Bone marrow smear
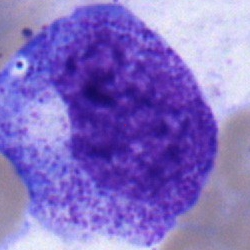
The cell shown is a progranulocyte.